Bone marrow smear
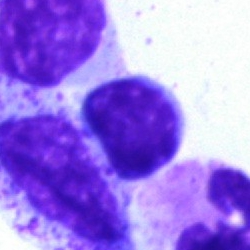Cell at the center identified as a lymphocyte.